250×250 px · bone marrow aspirate smear — 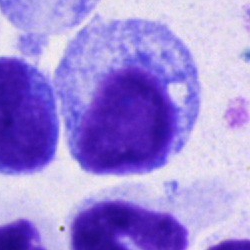This is a progranulocyte.